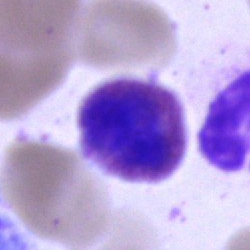
Classification: eosinophil.